Cell of interest centered in the field; bone marrow aspirate smear; 40× objective, oil immersion — 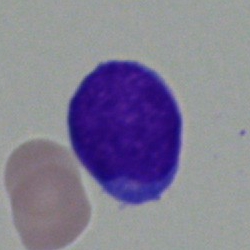 Showing a blast cell.